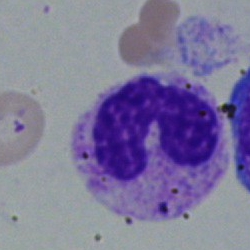The cell type is neutrophil (band).